250 by 250 pixels · bone marrow aspirate smear · brightfield, 40× oil-immersion objective: 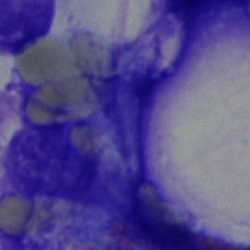 Q: What is shown here?
A: It is an artifact.